Bone marrow smear. Pappenheim-stained. 250×250.
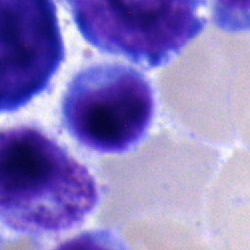Lymphocyte.